Peripheral blood smear.
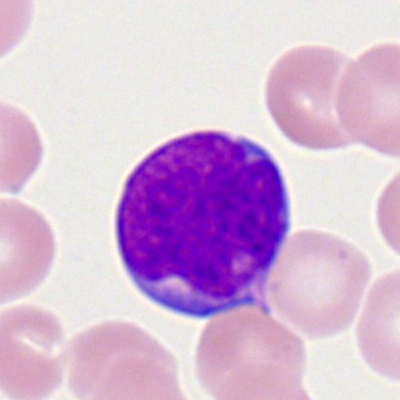
Morphology consistent with a myeloblast.